250×250 px. Bone marrow smear
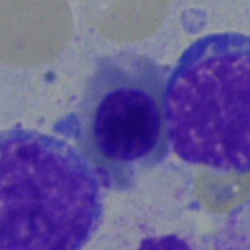{"cell_type": "normoblast", "lineage": "erythroid"}